Peripheral blood film:
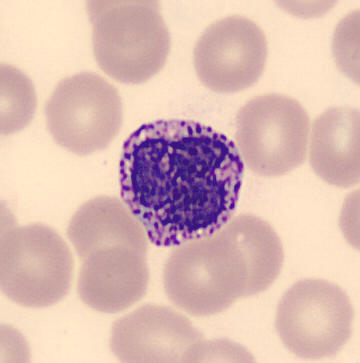

A basophil.